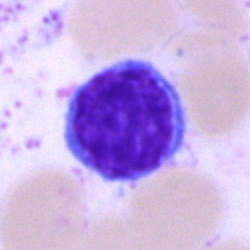 Q: Identify the cell.
A: A lymphocyte.